Bone marrow smear.
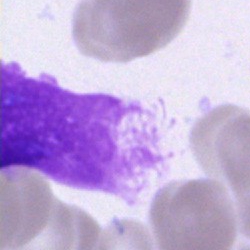

Q: What is shown here?
A: It is an artifact.